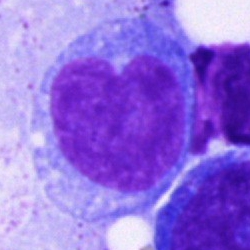

A blast on a bone marrow smear.